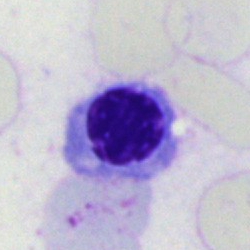 Q: What is the morphological classification of this cell?
A: It is a nucleated red cell.